Peripheral blood film.
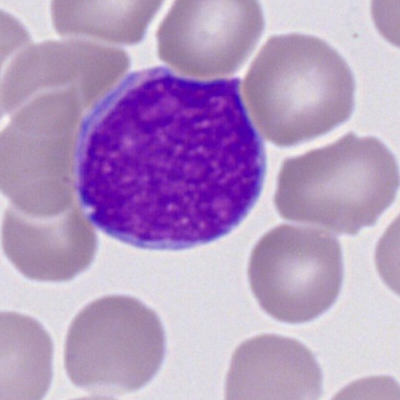
Cell at the center identified as a myeloid blast.